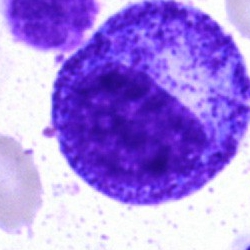Cell type — progranulocyte.